250×250 px. Bone marrow smear — 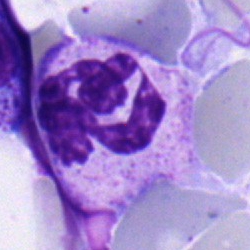
A polymorphonuclear neutrophil.